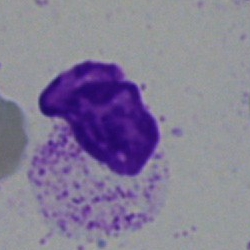 Specimen: bone marrow aspirate smear.
Classification: artefact.